Bone marrow aspirate smear; brightfield, 40× oil-immersion objective
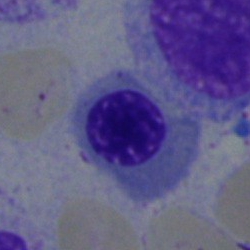
Specimen: bone marrow smear.
Classification: nucleated red cell.
Lineage: erythroid.